M8 digital microscope (Precipoint), 100× oil immersion. Peripheral blood smear:
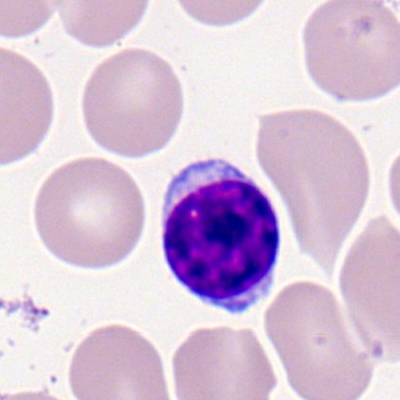 {"cell_type": "typical lymphocyte", "lineage": "lymphoid"}